100× oil immersion, 14.14 px/µm. Peripheral blood smear: 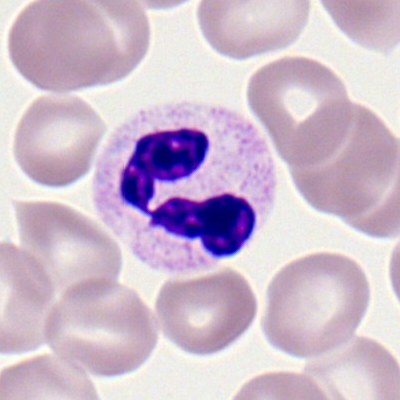 Specimen: peripheral blood film.
Classification: polymorphonuclear neutrophil.